250 by 250 pixels; bone marrow aspirate smear:
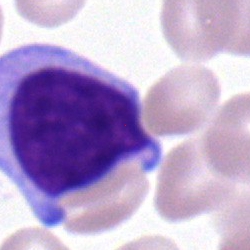 Morphological class = lymphocyte.